Bone marrow smear.
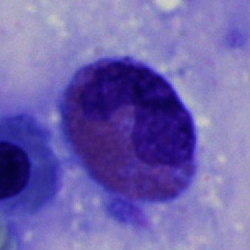Morphology consistent with an eosinophilic granulocyte.